250 by 250 pixels; bone marrow aspirate smear:
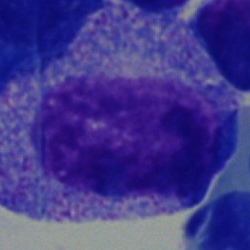
Cell type: progranulocyte.